Bone marrow aspirate smear
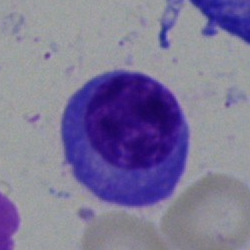
Q: What type of cell is this?
A: A plasmacyte.